Bone marrow smear:
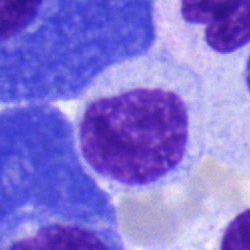Showing a myelocyte.